May-Grünwald-Giemsa/Pappenheim stain. Bone marrow smear
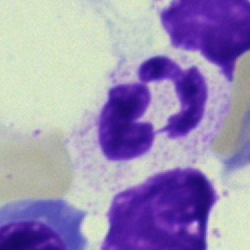

Impression → neutrophil (segmented).